Bone marrow smear · brightfield, 40× oil-immersion objective · single-cell crop.
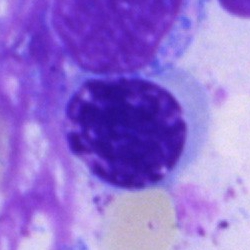
Morphology → nucleated red blood cell.